Bone marrow smear
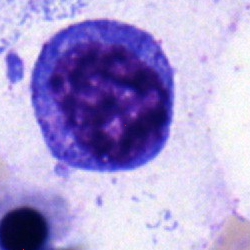

Specimen: bone marrow smear.
Classification: progranulocyte.
Lineage: myeloid.